Bone marrow aspirate smear.
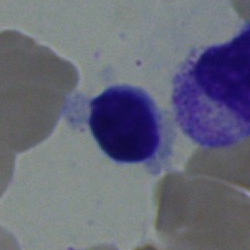

Showing a nucleated red cell.